Bone marrow aspirate smear: 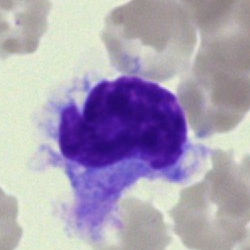

{"cell_type": "hairy cell"}